Bone marrow aspirate smear · Pappenheim-stained.
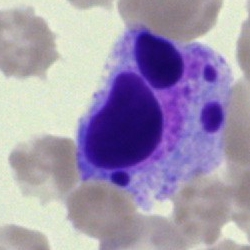
Morphological class — artefact.